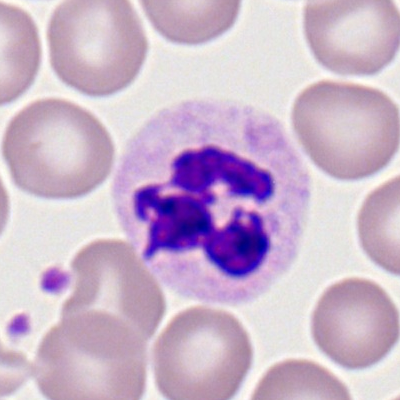The cell shown is a segmented neutrophil.